40× oil immersion; bone marrow aspirate smear; cropped around one cell
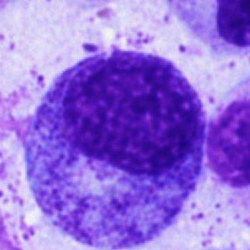
Q: Which cell type is shown here?
A: It is a promyelocyte.